Bone marrow smear; image size 250×250 — 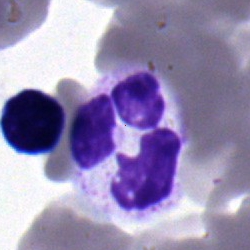

Classification = neutrophil (segmented).